250 by 250 pixels · bone marrow aspirate smear: 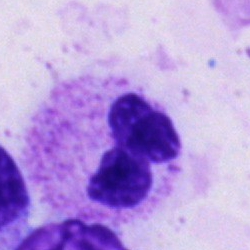 Cell type: neutrophil (segmented).